Bone marrow aspirate smear.
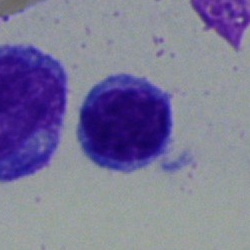 Morphology → lymphocyte.